Bone marrow smear
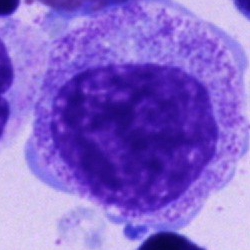

Q: What is shown here?
A: It is a progranulocyte.